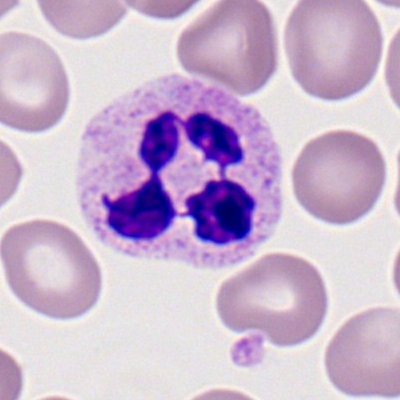
Q: Which cell type is shown here?
A: This is a neutrophil (segmented).